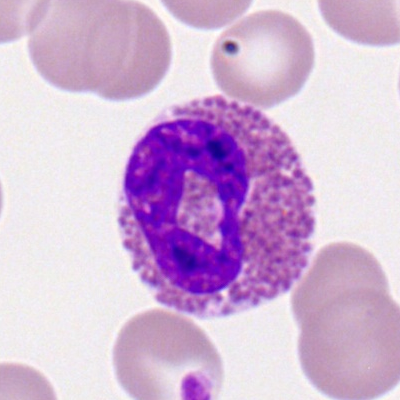
Morphology consistent with an eosinophilic granulocyte.